Single-cell crop · bone marrow aspirate smear · May-Grünwald-Giemsa/Pappenheim stain.
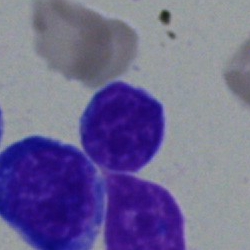

{"cell_type": "lymphocyte"}